Image size 250×250 · May-Grünwald-Giemsa/Pappenheim stain · bone marrow smear — 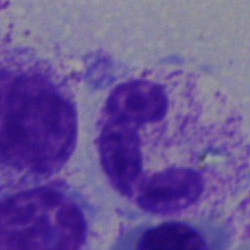

A neutrophil (segmented).